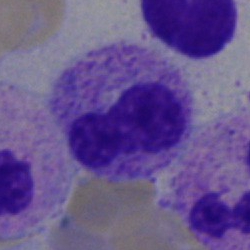
Q: What type of cell is this?
A: It is a stab cell.